Bone marrow smear: 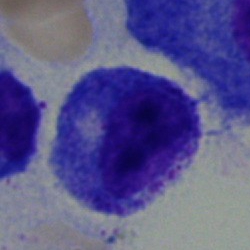 Q: What is the morphological classification of this cell?
A: This is a progranulocyte.